Bone marrow aspirate smear: 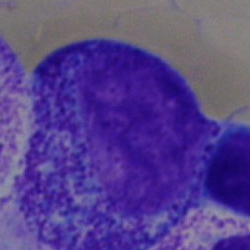

Morphology consistent with a promyelocyte.